Bone marrow aspirate smear
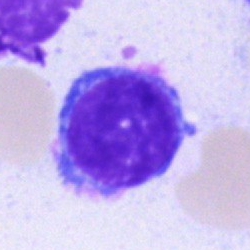

Morphological class: lymphocyte.